250×250 px. Bone marrow aspirate smear — 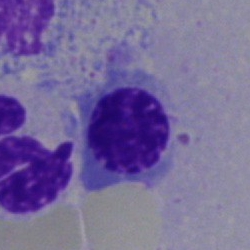 The classification is erythroblast.